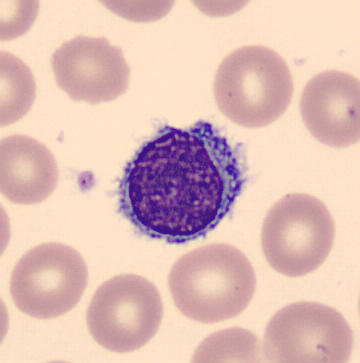Cell at the center identified as a lymphocyte.
Peripheral blood smear.